Peripheral blood film · cell of interest centered in the field — 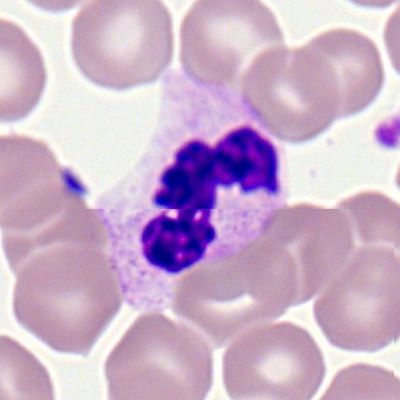Showing a polymorphonuclear neutrophil.